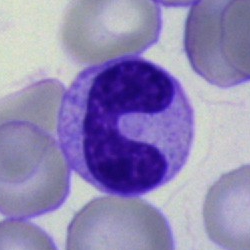Morphological class — neutrophil (band).